Bone marrow aspirate smear
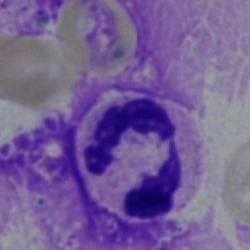 A polymorphonuclear neutrophil.